Bone marrow smear: 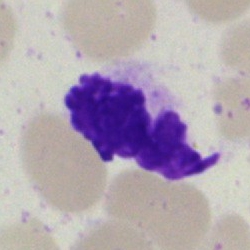 Q: What is shown here?
A: It is an artifact.